Bone marrow aspirate smear — 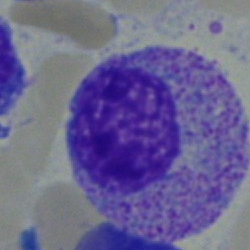Showing a myelocyte.